Bone marrow aspirate smear:
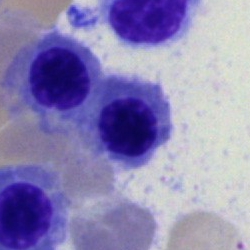

A nucleated red cell.